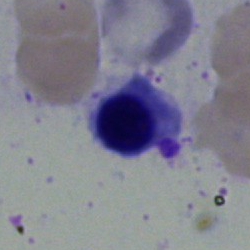
Showing a nucleated red cell.